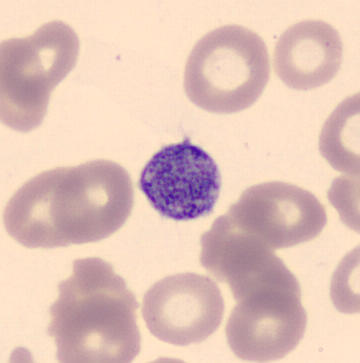Morphological class: platelet (thrombocyte).